Bone marrow aspirate smear. Brightfield, 40× oil-immersion objective: 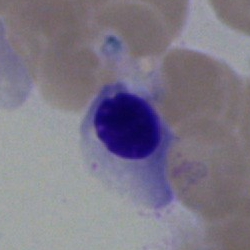

Impression → erythroblast.